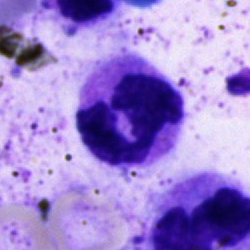
Morphology → polymorphonuclear neutrophil.